Bone marrow aspirate smear — 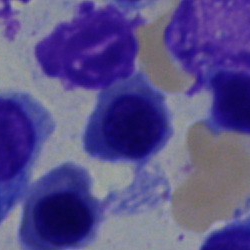

Q: What cell is this?
A: This is a nucleated red cell.